Bone marrow smear — 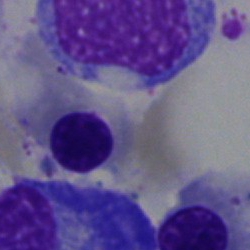Q: What type of cell is this?
A: A nucleated red blood cell.